Bone marrow aspirate smear; image size 250×250: 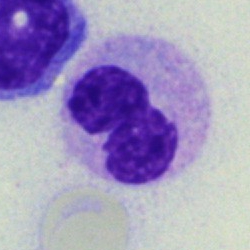
Morphological class: segmented neutrophil.